Bone marrow aspirate smear.
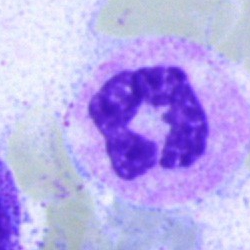 This is a polymorphonuclear neutrophil.